Bone marrow aspirate smear: 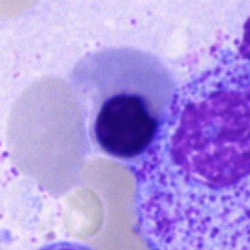 Morphology consistent with a nucleated red cell.